Bone marrow aspirate smear; 250×250 px; May-Grünwald-Giemsa stain.
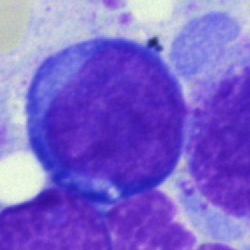

A pronormoblast.